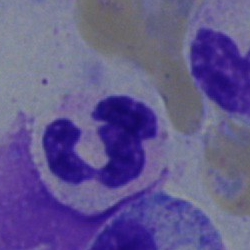Cell — polymorphonuclear neutrophil.